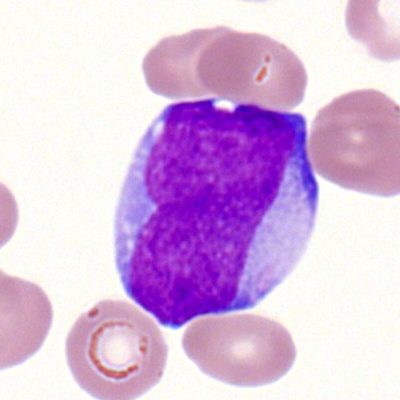

Specimen: peripheral blood film.
Cell type: myeloid blast.
Lineage: myeloid.